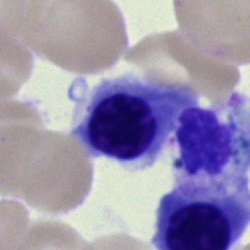Impression → nucleated red cell.